Bone marrow aspirate smear: 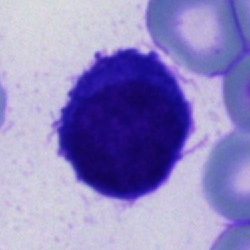
Specimen: bone marrow smear.
Morphological class: unidentifiable cell.